Bone marrow aspirate smear — 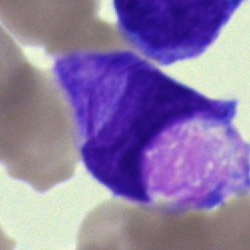 Specimen: bone marrow smear.
Cell type: blast cell.